Bone marrow smear
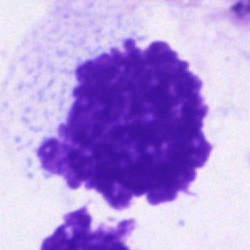Classification = artifact.